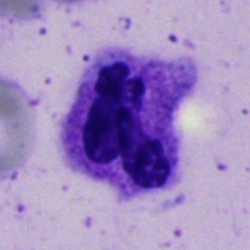Segmented neutrophil.